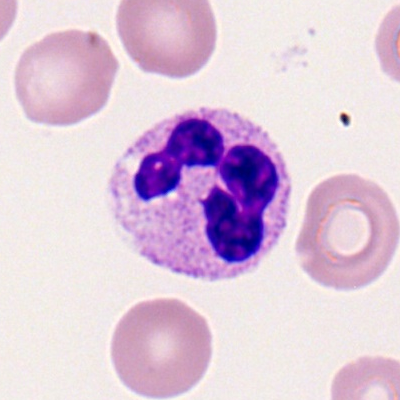

A segmented neutrophil.